Bone marrow smear
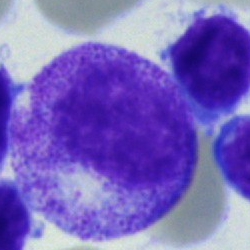{"cell_type": "myelocyte", "lineage": "myeloid"}